Bone marrow aspirate smear; image size 250×250.
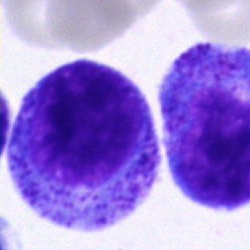

The cell shown is a promyelocyte.